Bone marrow smear: 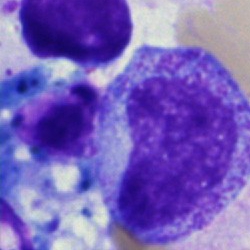

Q: What is shown here?
A: Metamyelocyte.